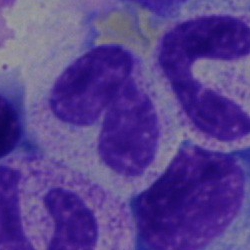 Classification — neutrophil (band).